Bone marrow aspirate smear:
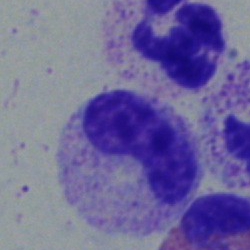

Showing a stab cell.